Bone marrow aspirate smear — 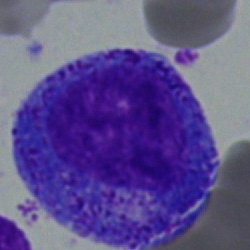 Classification: progranulocyte.